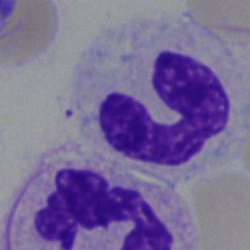 Morphology consistent with a neutrophil (band).